Bone marrow aspirate smear. Cropped around one cell: 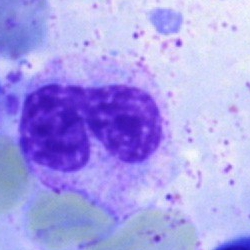 Specimen: bone marrow aspirate smear.
Cell: neutrophil (band).
Lineage: myeloid.